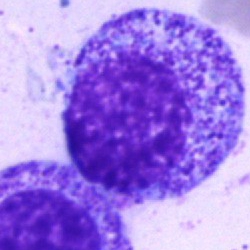

The cell shown is a progranulocyte.